Bone marrow aspirate smear:
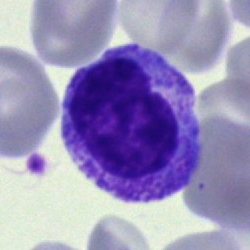

{"cell_type": "promyelocyte"}